Bone marrow smear — 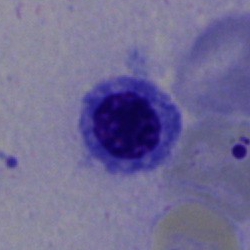

Morphology consistent with a nucleated red blood cell.